Bone marrow aspirate smear:
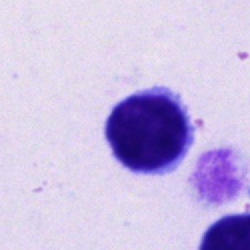

Specimen: bone marrow aspirate smear.
Cell type: lymphocyte.
Lineage: lymphoid.